Bone marrow smear
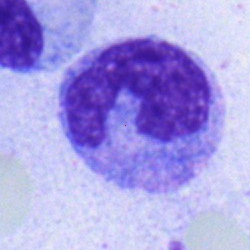

The cell shown is a monocyte.